Bone marrow smear — 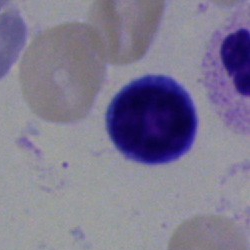
Showing a lymphocyte.